Bone marrow smear · May-Grünwald-Giemsa/Pappenheim stain.
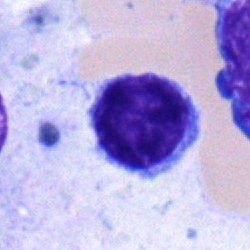

Q: What cell is this?
A: It is a lymphocyte.